Brightfield microscopy, 40× oil immersion · bone marrow aspirate smear
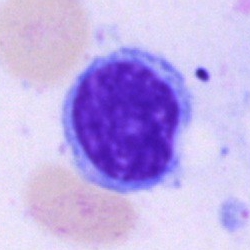

Q: What is the morphological classification of this cell?
A: Lymphocyte.